Bone marrow aspirate smear.
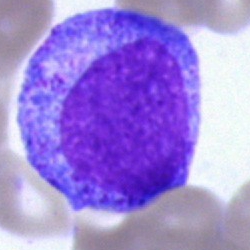 Specimen: bone marrow aspirate smear.
Cell: progranulocyte.